MGG-stained. 40× objective, oil immersion. Bone marrow smear.
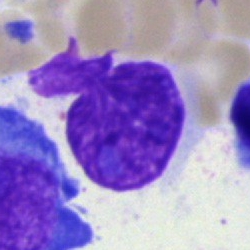Q: What is shown here?
A: An artifact.